Image size 250×250; bone marrow smear; brightfield, 40× oil-immersion objective.
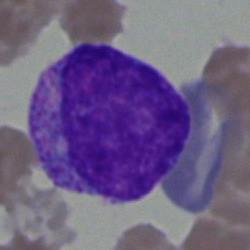Showing a blast.